Bone marrow aspirate smear · image size 250×250 — 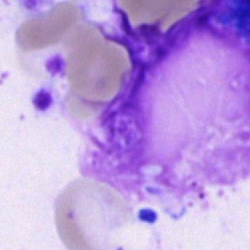 Cell: artifact.